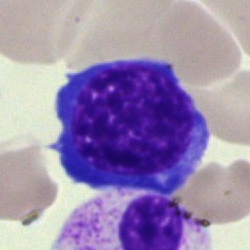
Cell type — erythroblast.